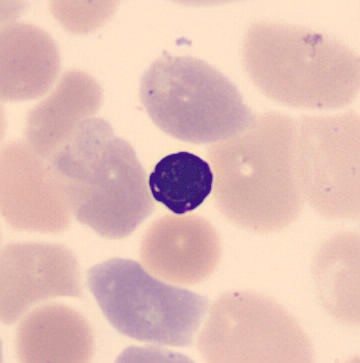 From a peripheral blood smear: an erythroblast.